250×250; brightfield microscopy, 40× oil immersion; bone marrow aspirate smear.
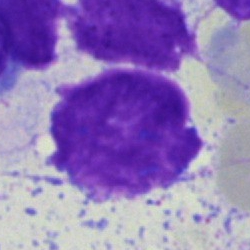

Q: What is shown here?
A: Artefact.